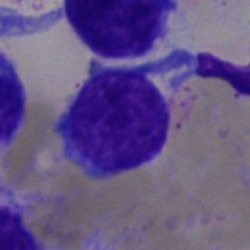
Morphology — blast.